Peripheral blood smear · MGG stain
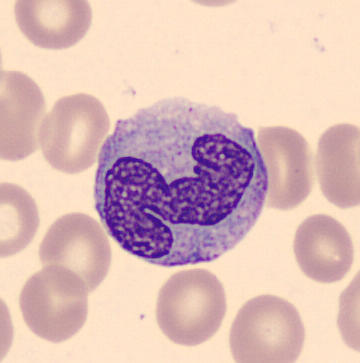Q: What is the morphological classification of this cell?
A: A monocyte.